Image size 400×400. Peripheral blood smear — 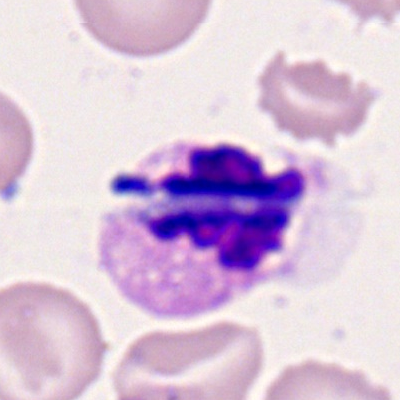Impression — neutrophil (segmented).